Bone marrow aspirate smear.
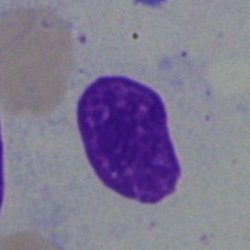

Showing an artifact.